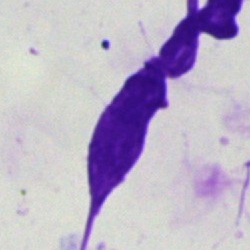This is an artifact.